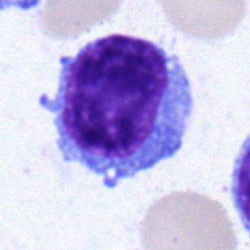Specimen: bone marrow smear.
Morphological class: lymphocyte.
Lineage: lymphoid.